Bone marrow smear.
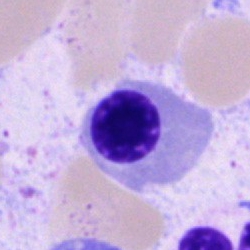Cell — nucleated red cell.